Bone marrow aspirate smear · May-Grünwald-Giemsa/Pappenheim stain: 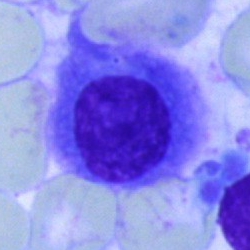 Q: What type of cell is this?
A: This is a plasma cell.